Bone marrow smear: 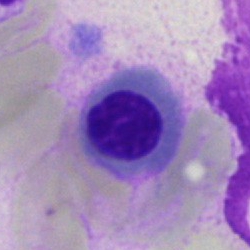Morphological class = erythroblast.